Bone marrow smear; cropped around one cell; 250×250
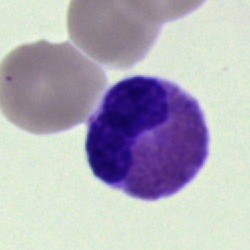Morphological class: eosinophil.